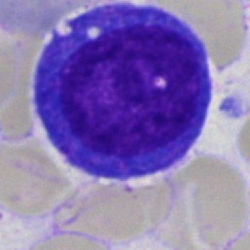 Bone marrow aspirate smear, cell at the center — promyelocyte.